250×250 px; cropped around one cell; bone marrow aspirate smear.
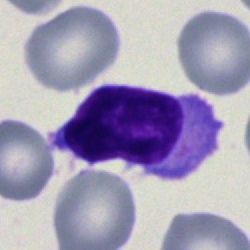Specimen: bone marrow aspirate smear.
Morphological class: lymphocyte.
Lineage: lymphoid.